Bone marrow smear: 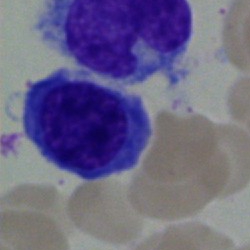

Cell at the center identified as an erythroblast.